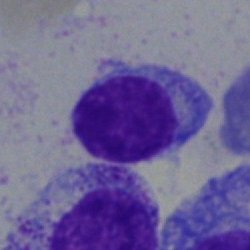
Morphological class — lymphocyte.